Bone marrow smear
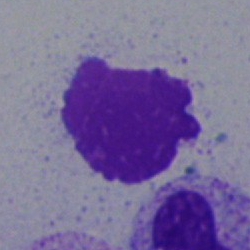

Q: What is shown here?
A: This is an artifact.